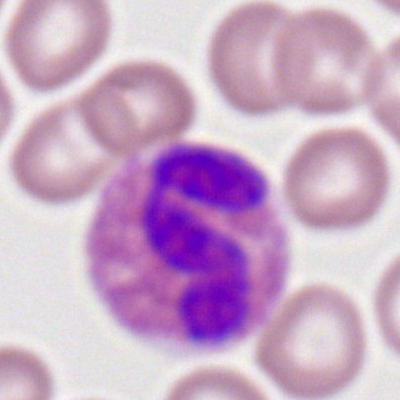Q: What is shown here?
A: It is an eosinophilic granulocyte.